Bone marrow smear:
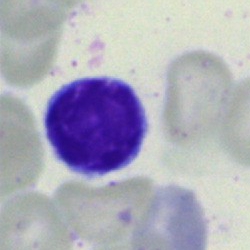

Specimen: bone marrow smear.
Cell: lymphocyte.
Lineage: lymphoid.